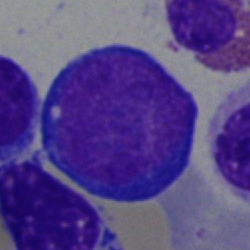
Morphology consistent with a proerythroblast.